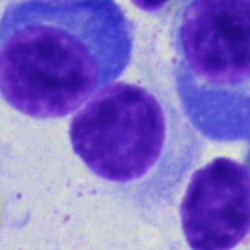Morphology consistent with a lymphocyte.